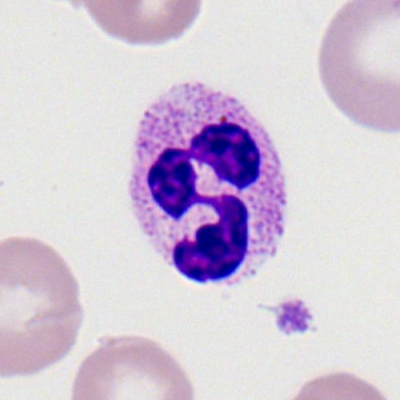 Cell type: neutrophil (segmented).